Bone marrow smear.
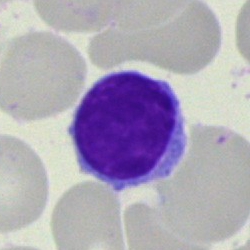

Q: Identify the cell.
A: It is a lymphocyte.